Bone marrow smear; May-Grünwald-Giemsa stain — 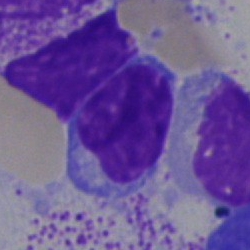
Morphology → lymphocyte.